Bone marrow smear — 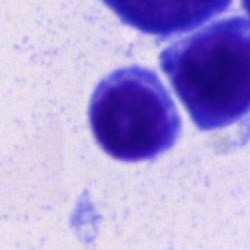

Cell at the center identified as a lymphocyte.